Romanowsky-type stain; peripheral blood smear; single-cell crop: 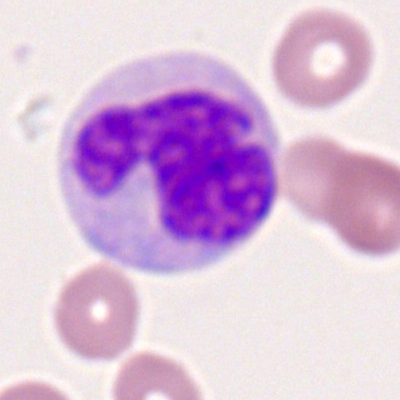 Morphology — monocyte.